Bone marrow aspirate smear
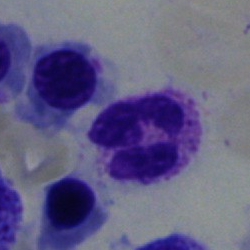 {"cell_type": "segmented neutrophil", "lineage": "myeloid"}